Bone marrow smear:
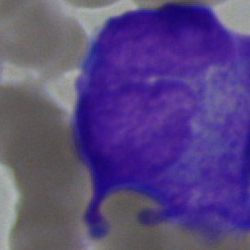

Morphology — blast.